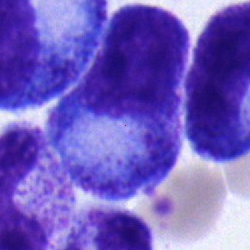The cell shown is a progranulocyte.